Bone marrow aspirate smear.
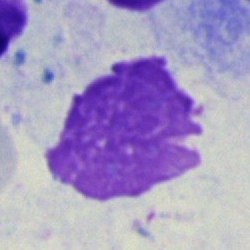 Morphological class = artefact.